250 by 250 pixels. Bone marrow aspirate smear. MGG-stained — 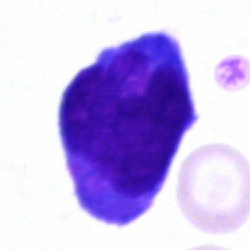Q: What type of cell is this?
A: It is a blast cell.